Bone marrow smear. 250×250 px:
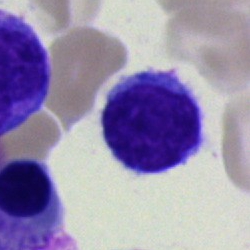
Morphology consistent with a lymphocyte.